Pappenheim-stained. Brightfield, 40× oil-immersion objective. Bone marrow aspirate smear
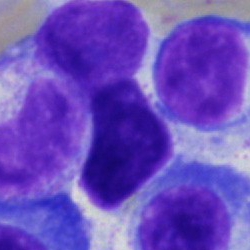

Q: What is shown here?
A: Artifact.